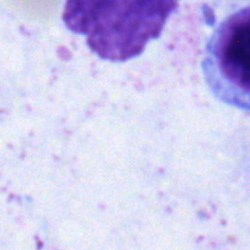
The cell shown is a polymorphonuclear neutrophil.